MGG-stained · bone marrow aspirate smear
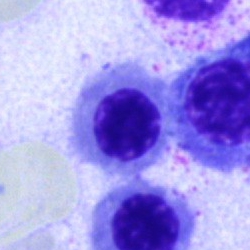Cell type: nucleated red blood cell.